Single-cell crop; bone marrow aspirate smear; 250 by 250 pixels
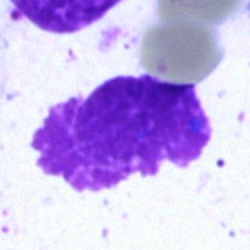
The cell shown is an artifact.